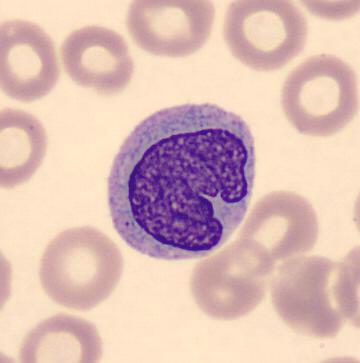 Peripheral blood smear.
The cell type is monocyte.